Image size 250×250 · May-Grünwald-Giemsa stain · bone marrow aspirate smear:
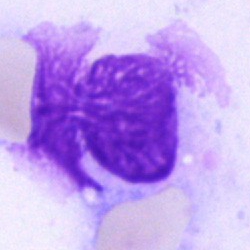Morphological class = artefact.